Bone marrow aspirate smear: 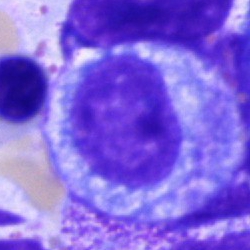This is a promyelocyte.